Bone marrow smear. 40× oil immersion.
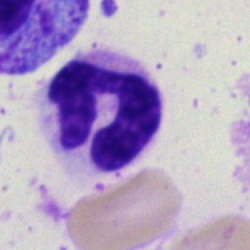

Specimen: bone marrow aspirate smear.
Classification: segmented neutrophil.
Lineage: myeloid.